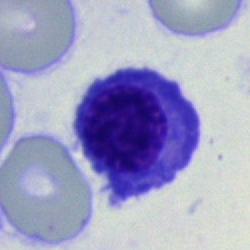
Classification: nucleated red blood cell.